400×400. Field centered on one cell. Peripheral blood smear: 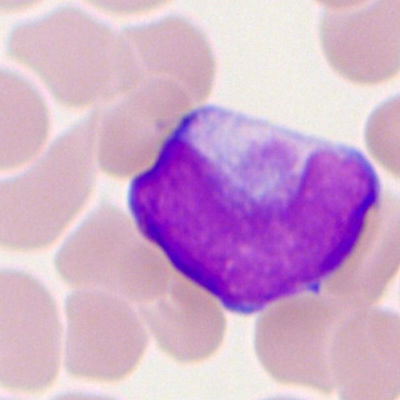 Myeloblast.